Bone marrow aspirate smear.
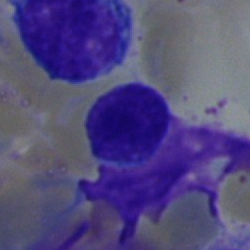Morphology → lymphocyte.